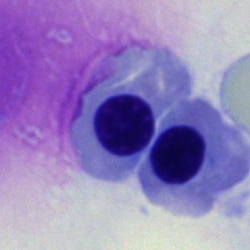{"cell_type": "erythroblast"}